Bone marrow smear.
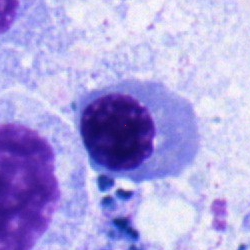
Classification = nucleated red blood cell.